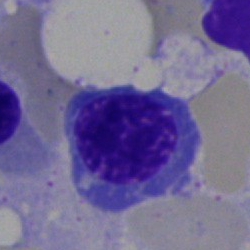

Single-cell crop from a bone marrow smear: nucleated red blood cell.